Field centered on one cell. Bone marrow aspirate smear
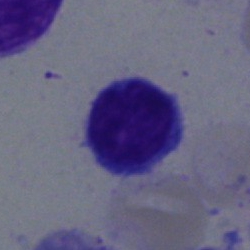Q: What type of cell is this?
A: A lymphocyte.